Bone marrow aspirate smear.
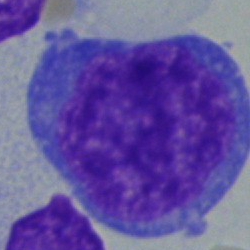

Specimen: bone marrow aspirate smear.
Cell: blast.